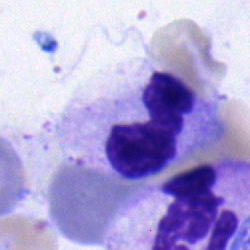
Classification — neutrophil (segmented).